Bone marrow aspirate smear
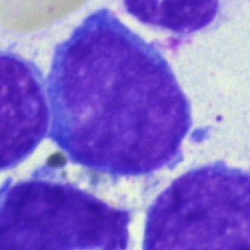
A blast.